Cell of interest centered in the field · bone marrow smear · 40× objective, oil immersion: 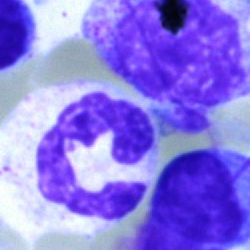Morphology → neutrophil (segmented).